Bone marrow aspirate smear:
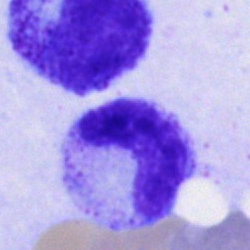Impression → neutrophil (band).